Bone marrow smear: 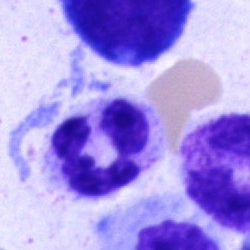Morphological class = segmented neutrophil.